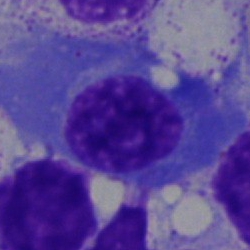Specimen: bone marrow aspirate smear.
Morphological class: plasmacyte.
Lineage: lymphoid.